Peripheral blood smear. Cell of interest centered in the field. 400×400 px — 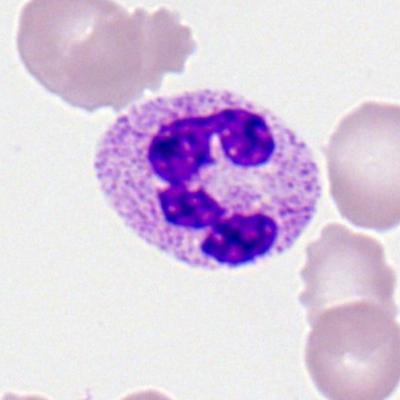
Cell at the center identified as a neutrophil (segmented).